Bone marrow aspirate smear. MGG-stained — 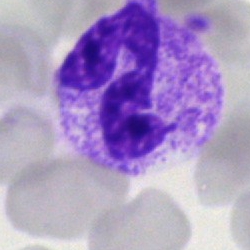
Cell type = polymorphonuclear neutrophil.